Bone marrow smear; 40× objective, oil immersion.
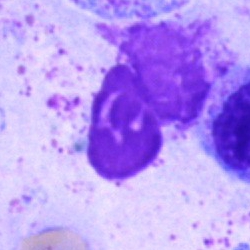
The cell is artifact.